Bone marrow smear
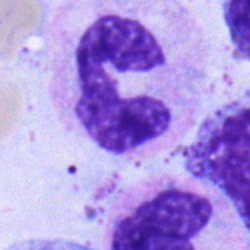

Neutrophil (band).